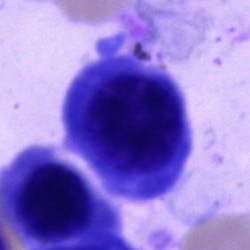

Morphology consistent with a normoblast.